400 by 400 pixels. Peripheral blood smear. Single-cell crop:
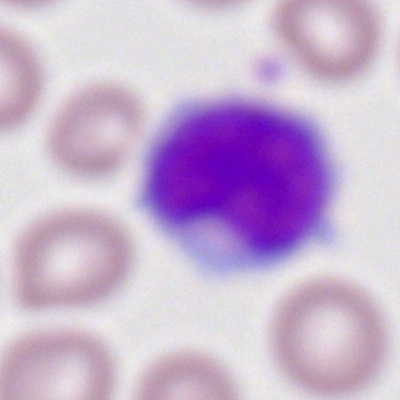
The cell shown is a typical lymphocyte.